MGG-stained · bone marrow smear: 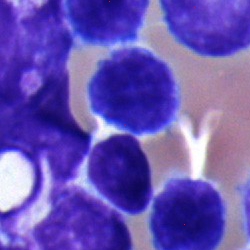
Impression — lymphocyte.